MGG-stained · bone marrow smear · cropped around one cell — 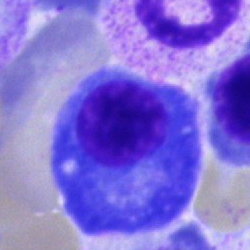Q: Which cell type is shown here?
A: This is a plasmacyte.